Bone marrow aspirate smear.
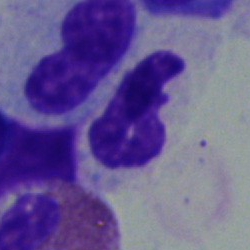Specimen: bone marrow smear.
Cell type: neutrophil (segmented).
Lineage: myeloid.